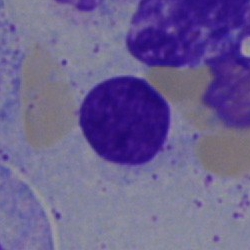Single-cell crop from a bone marrow smear: lymphocyte.